Bone marrow aspirate smear:
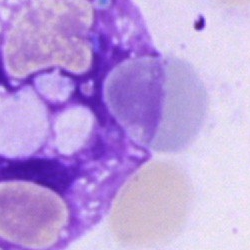
This is an artifact.